Bone marrow smear
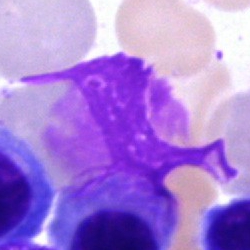

Q: What is shown here?
A: This is an artifact.